Bone marrow smear: 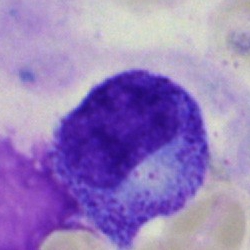

Q: What cell is this?
A: This is a progranulocyte.